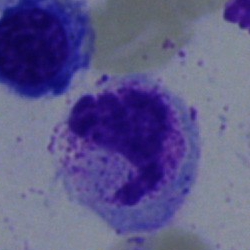 Morphology — segmented neutrophil.